40× objective, oil immersion; bone marrow aspirate smear; May-Grünwald-Giemsa/Pappenheim stain:
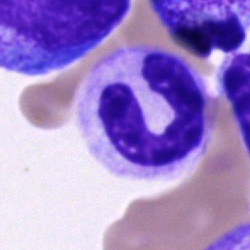

Stab cell.